Bone marrow aspirate smear
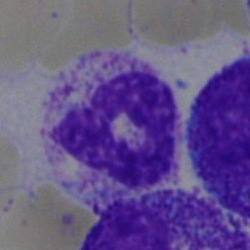Cell — stab cell.